Brightfield microscopy, 40× oil immersion. Bone marrow aspirate smear. May-Grünwald-Giemsa/Pappenheim stain
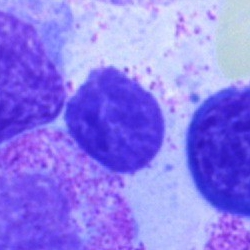
Q: Which cell type is shown here?
A: This is a lymphocyte.